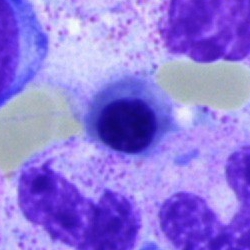
Q: Which cell type is shown here?
A: This is a nucleated red cell.